Bone marrow aspirate smear
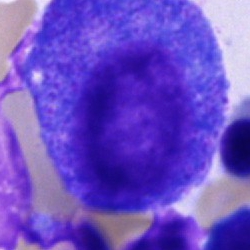 Morphology consistent with a progranulocyte.